Brightfield microscopy, 40× oil immersion · field centered on one cell · bone marrow smear — 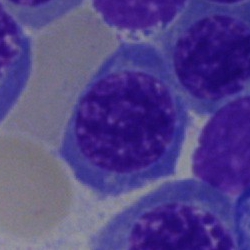 Morphology consistent with a nucleated red blood cell.